Brightfield microscopy, 40× oil immersion · bone marrow aspirate smear · image size 250×250 — 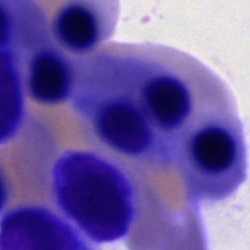A nucleated red cell.